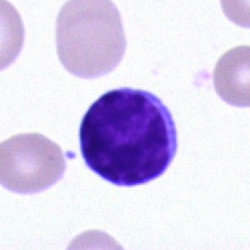The morphological class is lymphocyte.